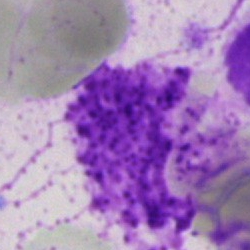Morphological class — artefact.